Bone marrow smear — 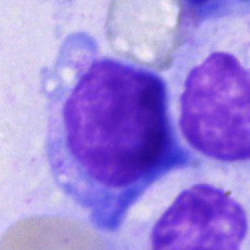 Morphology → unidentifiable cell.